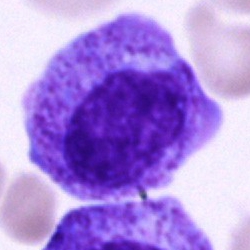

{"cell_type": "progranulocyte", "lineage": "myeloid"}